Bone marrow aspirate smear:
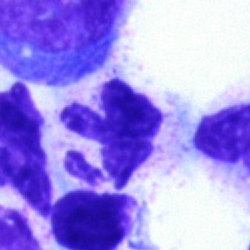Q: Identify the cell.
A: It is a neutrophil (segmented).